Bone marrow aspirate smear:
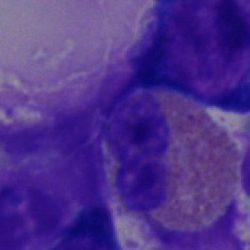 Impression → eosinophilic granulocyte.